Bone marrow aspirate smear
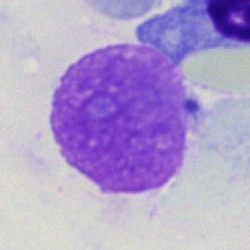

Q: What is shown here?
A: This is an artifact.